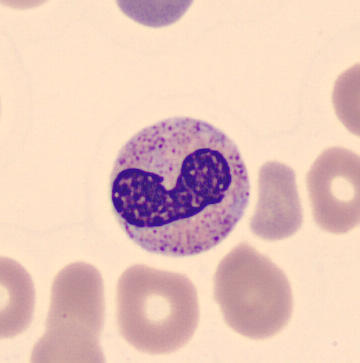

Q: What is this?
A: Neutrophil (band).